Bone marrow aspirate smear
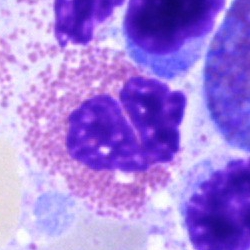Q: What is shown here?
A: This is an eosinophil.